May-Grünwald-Giemsa stain. 40× objective, oil immersion. Bone marrow aspirate smear
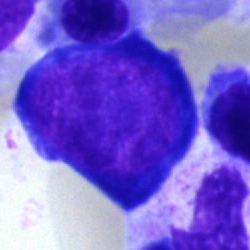 The cell shown is a pronormoblast.